Brightfield microscopy, 40× oil immersion · 250×250 · bone marrow aspirate smear
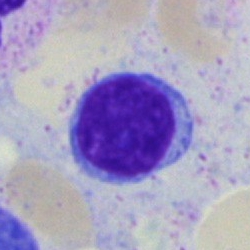
Specimen: bone marrow smear.
Cell type: lymphocyte.